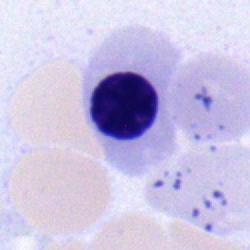Q: What cell is this?
A: This is a normoblast.